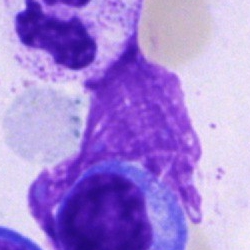

Classification — artefact.